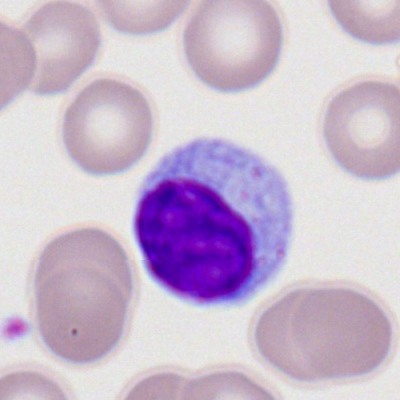
Peripheral blood film, cell at the center — lymphocyte.